Bone marrow smear: 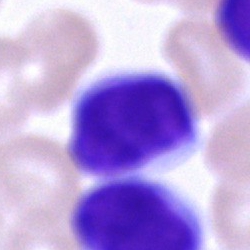Cell at the center identified as a lymphocyte.